Bone marrow smear
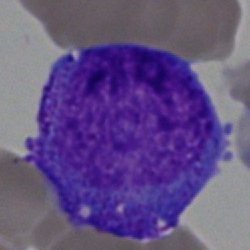

A band neutrophil.